Bone marrow aspirate smear.
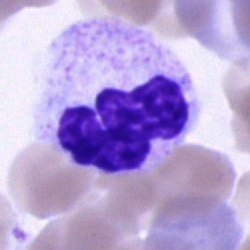Q: Which cell type is shown here?
A: Polymorphonuclear neutrophil.